Bone marrow smear; image size 250×250.
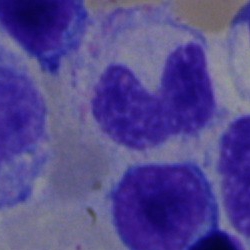Specimen: bone marrow aspirate smear.
Cell type: neutrophil (band).
Lineage: myeloid.